Bone marrow aspirate smear.
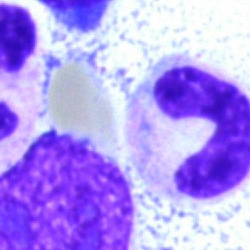
Cell — stab cell.